Bone marrow smear
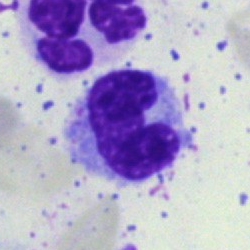
The cell type is monocyte.